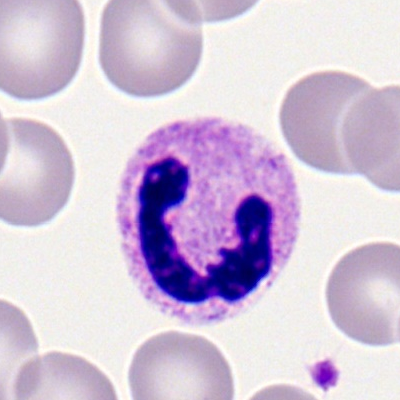

Peripheral blood film, cell at the center — polymorphonuclear neutrophil.